Bone marrow aspirate smear; MGG-stained.
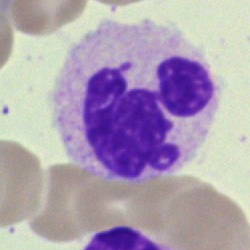 A segmented neutrophil.